40× objective, oil immersion. May-Grünwald-Giemsa stain. Bone marrow smear: 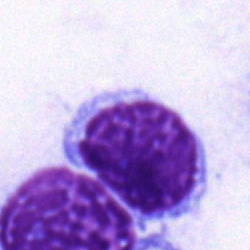 Lymphocyte.